Single-cell crop. Bone marrow smear:
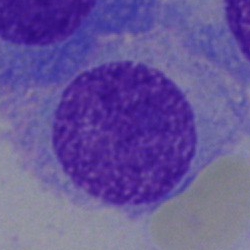{"cell_type": "plasmacyte", "lineage": "lymphoid"}